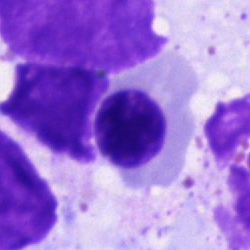
A nucleated red cell on a bone marrow smear.